Bone marrow smear. Pappenheim-stained.
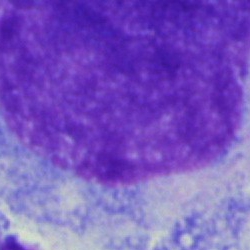 Cell type: artefact.